Peripheral blood film · cell of interest centered in the field: 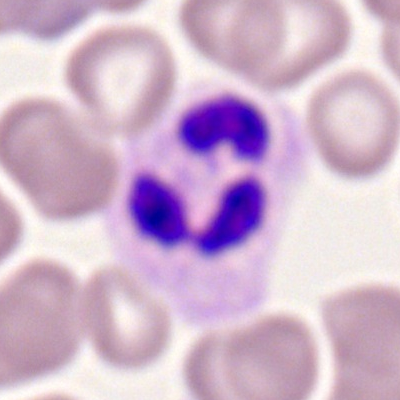
Specimen: peripheral blood smear.
Morphological class: polymorphonuclear neutrophil.
Lineage: myeloid.